Bone marrow aspirate smear.
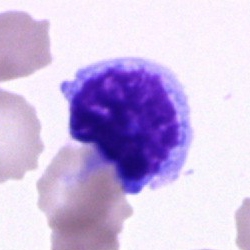

Morphological class: unidentifiable cell.